Peripheral blood film — 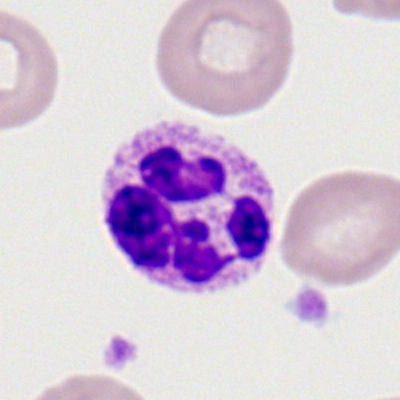

Cell at the center identified as a polymorphonuclear neutrophil.